Bone marrow aspirate smear; 40× objective, oil immersion: 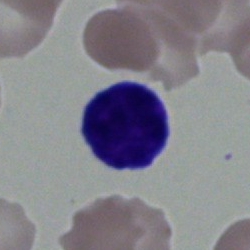 Morphological class — lymphocyte.